40× oil immersion. Bone marrow smear. 250 by 250 pixels:
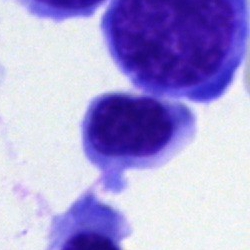
Cell at the center identified as an erythroblast.